Bone marrow smear
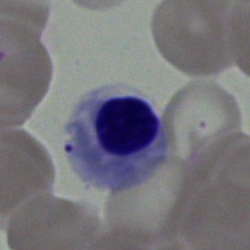Morphology consistent with a nucleated red blood cell.